250×250 px. 40× oil immersion. Bone marrow aspirate smear:
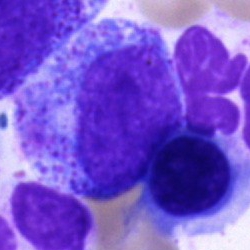Promyelocyte.